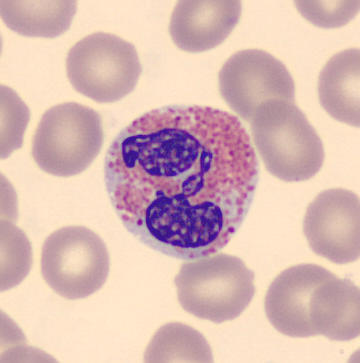

Peripheral blood smear. Morphology consistent with an eosinophilic granulocyte.